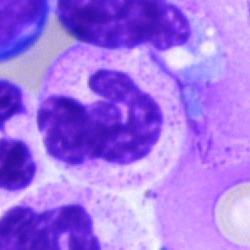
The cell is segmented neutrophil.